Bone marrow smear: 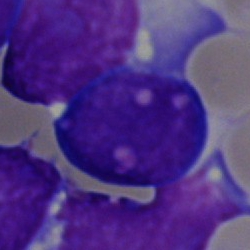
Cell = blast.